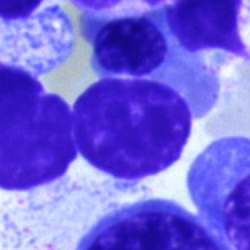 Bone marrow aspirate smear, cell at the center — artefact.